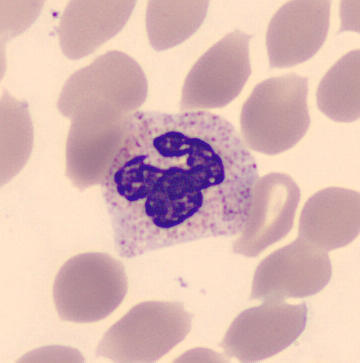Morphology → polymorphonuclear neutrophil.
Preparation: Peripheral blood smear.